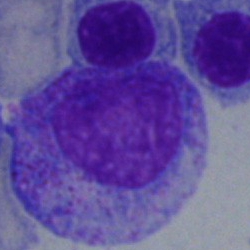
Classification — progranulocyte.